250×250 px · bone marrow smear.
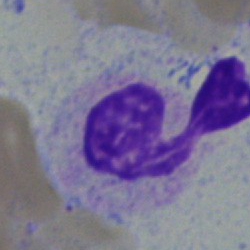
Morphological class — neutrophil (segmented).